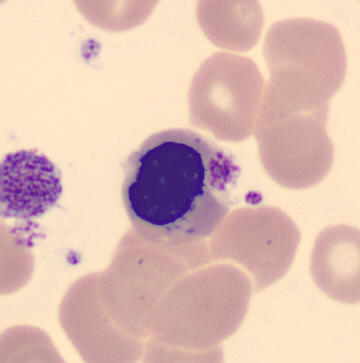

Identified as a nucleated red cell.
Preparation: Peripheral blood film.